Bone marrow smear; brightfield microscopy, 40× oil immersion — 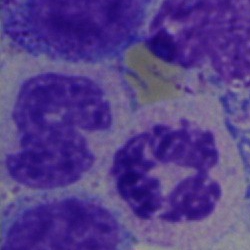
Cell: polymorphonuclear neutrophil.